Bone marrow aspirate smear:
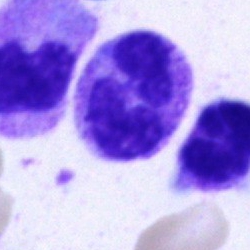
Cell = segmented neutrophil.